Bone marrow smear:
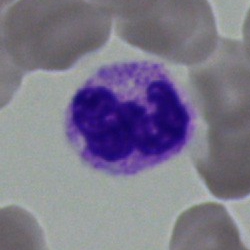Q: What type of cell is this?
A: It is a neutrophil (segmented).